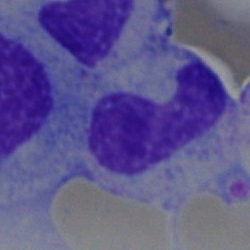 Specimen: bone marrow aspirate smear.
Cell type: band neutrophil.
Lineage: myeloid.